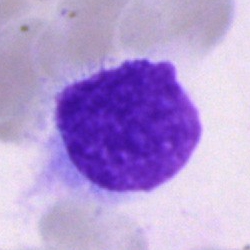
The cell shown is an artifact.